40× objective, oil immersion · bone marrow smear — 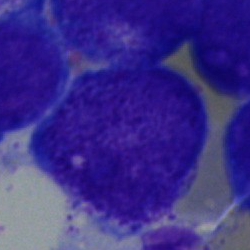

Impression — progranulocyte.